Bone marrow smear · 40× oil immersion
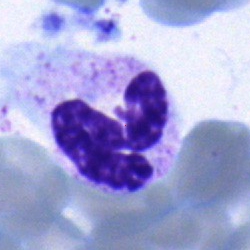
The morphological class is segmented neutrophil.